Bone marrow aspirate smear. May-Grünwald-Giemsa stain. Brightfield, 40× oil-immersion objective.
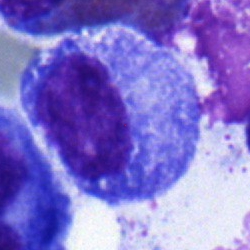
Q: What is the morphological classification of this cell?
A: A promyelocyte.